Bone marrow aspirate smear — 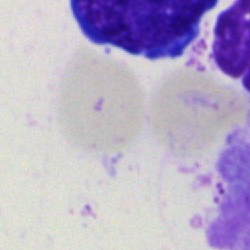
Q: What is shown here?
A: An artefact.